Bone marrow aspirate smear.
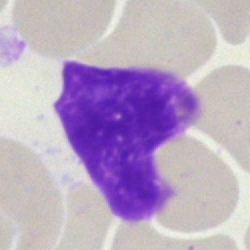

{"cell_type": "smudge cell"}